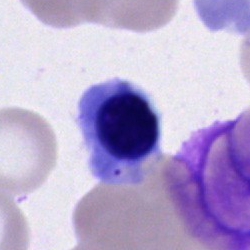Specimen: bone marrow smear.
Cell: erythroblast.
Lineage: erythroid.